Bone marrow smear.
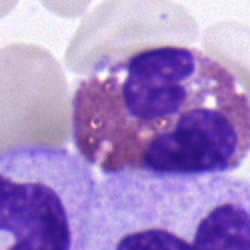

Classification: eosinophilic granulocyte.